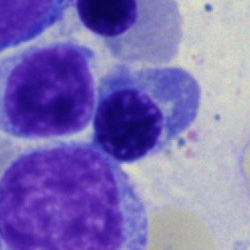

Morphological class = erythroblast.